40× oil immersion · bone marrow smear — 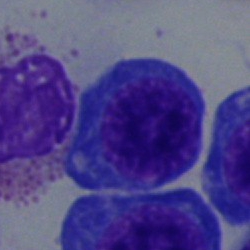 Cell — erythroblast.